Field centered on one cell. Peripheral blood smear:
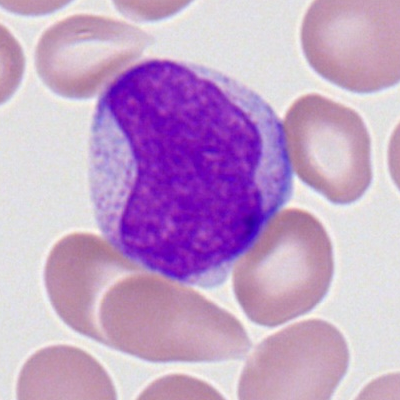Myeloid blast.